Cropped around one cell. Bone marrow smear. Brightfield microscopy, 40× oil immersion: 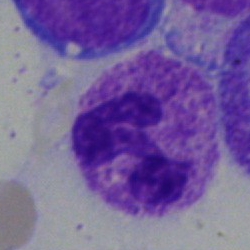 Specimen: bone marrow aspirate smear.
Cell type: neutrophil (segmented).
Lineage: myeloid.